Bone marrow aspirate smear: 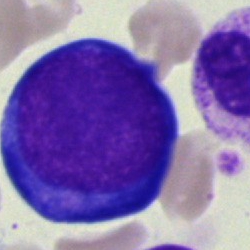 Showing a proerythroblast.